Bone marrow aspirate smear
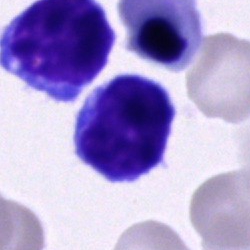 Impression → lymphocyte.